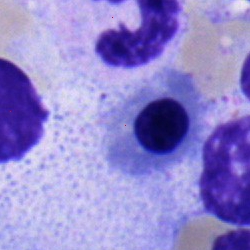 Specimen: bone marrow aspirate smear.
Cell type: nucleated red blood cell.
Lineage: erythroid.